Bone marrow smear: 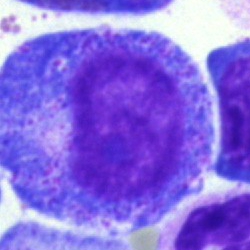

Morphology consistent with a promyelocyte.